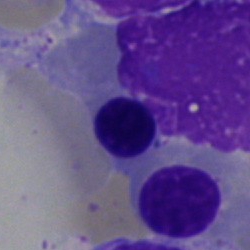
{"cell_type": "nucleated red cell", "lineage": "erythroid"}